Bone marrow smear.
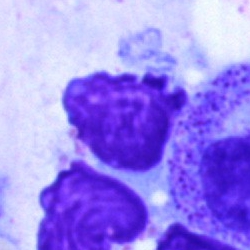Morphological class — artifact.